Bone marrow smear:
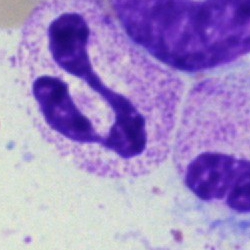

Showing a polymorphonuclear neutrophil.